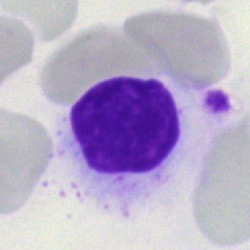

An artefact.